Bone marrow smear. 40× objective, oil immersion — 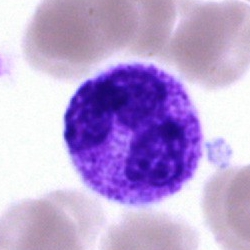
The cell shown is a neutrophil (segmented).